400 by 400 pixels. Peripheral blood film. Romanowsky-stained: 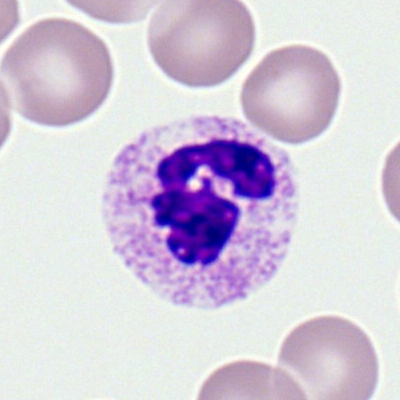

Specimen: peripheral blood smear.
Classification: segmented neutrophil.